Bone marrow aspirate smear: 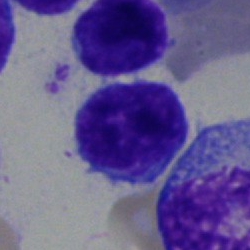Cell at the center identified as a lymphocyte.